Bone marrow smear · 40× oil immersion · 250×250 px: 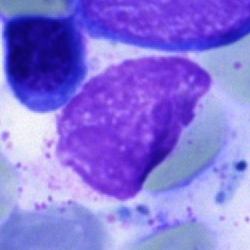 The cell shown is an artifact.